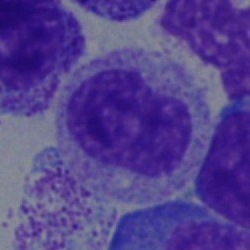

Impression → metamyelocyte.